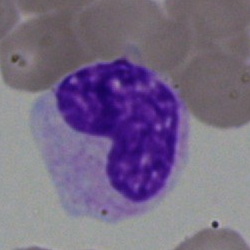
Q: What type of cell is this?
A: A band neutrophil.